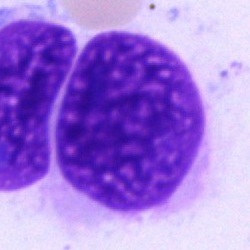Morphology — artefact.